May-Grünwald-Giemsa/Pappenheim stain; bone marrow aspirate smear.
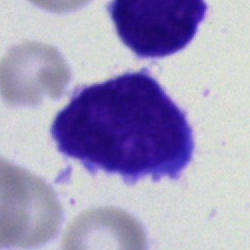
Cell type = blast cell.